Bone marrow smear.
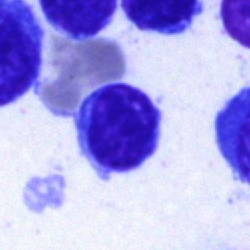

Cell — lymphocyte.